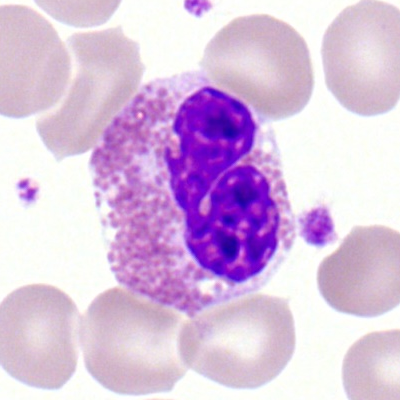Specimen: peripheral blood smear.
Morphological class: lymphocyte.
Lineage: lymphoid.